Bone marrow aspirate smear
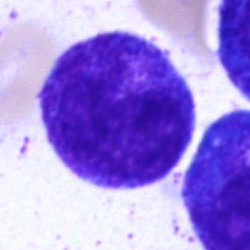Specimen: bone marrow aspirate smear.
Morphological class: promyelocyte.
Lineage: myeloid.